Bone marrow aspirate smear — 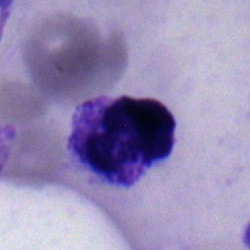

Specimen: bone marrow smear.
Cell: polymorphonuclear neutrophil.
Lineage: myeloid.